Single-cell crop; bone marrow smear; image size 250×250 — 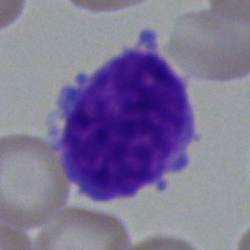Blast.